Peripheral blood film:
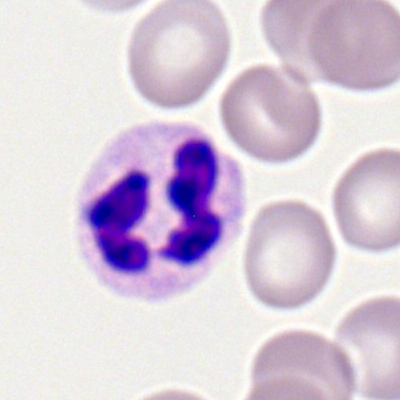

{"cell_type": "polymorphonuclear neutrophil", "lineage": "myeloid"}